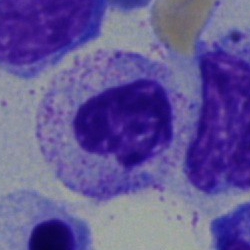
Q: Identify the cell.
A: A myelocyte.